Bone marrow aspirate smear — 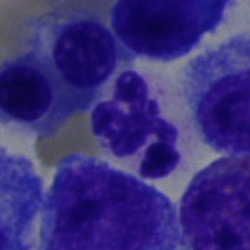
Q: Identify the cell.
A: This is a neutrophil (segmented).